Pappenheim-stained. Bone marrow smear:
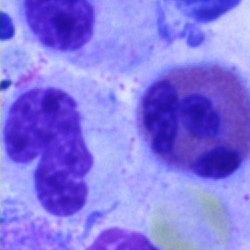Morphology consistent with an eosinophil.